Peripheral blood film — 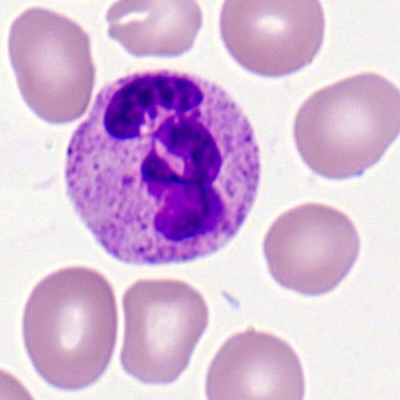
Q: What cell is this?
A: Segmented neutrophil.